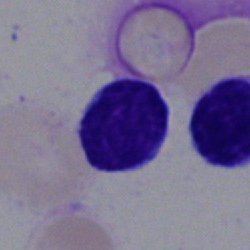

Q: What cell is this?
A: It is a lymphocyte.